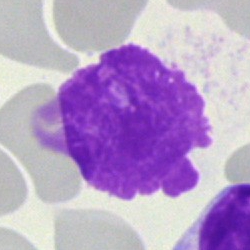Morphology → smudge cell.